40× objective, oil immersion. Single-cell crop. Bone marrow smear
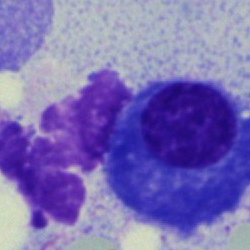Q: Which cell type is shown here?
A: Plasmacyte.